Bone marrow smear.
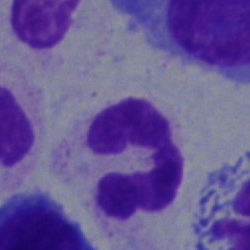
Cell at the center identified as a polymorphonuclear neutrophil.